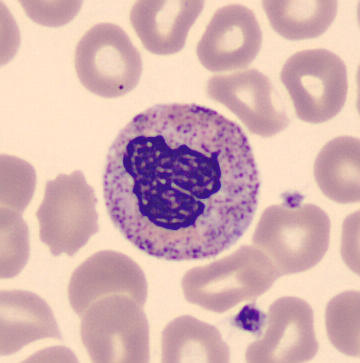Cell at the center identified as a neutrophil (band). Image: Peripheral blood smear.